Brightfield, 40× oil-immersion objective. Bone marrow aspirate smear:
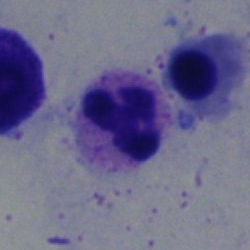Q: Which cell type is shown here?
A: Polymorphonuclear neutrophil.